Peripheral blood film
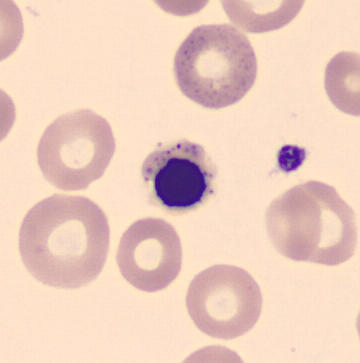
Specimen: peripheral blood smear.
Classification: normoblast.
Lineage: erythroid.